Peripheral blood smear.
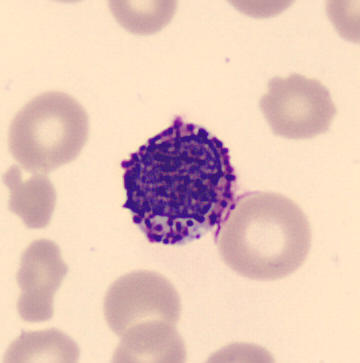
Specimen: peripheral blood smear.
Cell: basophil.
Lineage: myeloid.